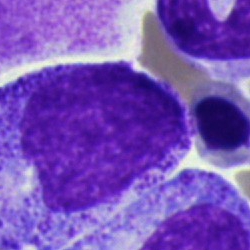Specimen: bone marrow smear.
Cell: promyelocyte.
Lineage: myeloid.